Bone marrow aspirate smear
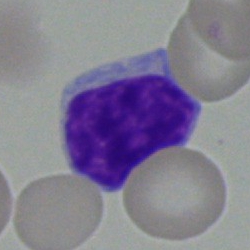Cell = lymphocyte.